Bone marrow aspirate smear: 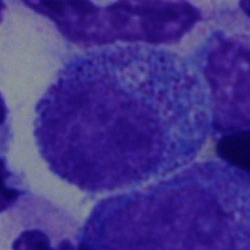

The morphological class is promyelocyte.